Pappenheim-stained. Bone marrow smear: 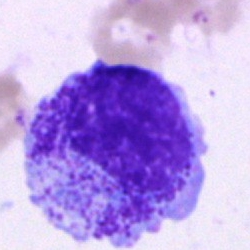 Q: What is shown here?
A: This is a promyelocyte.